250×250 px · brightfield microscopy, 40× oil immersion · bone marrow aspirate smear — 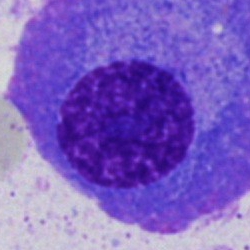
A plasma cell.